Bone marrow aspirate smear · 40× oil immersion.
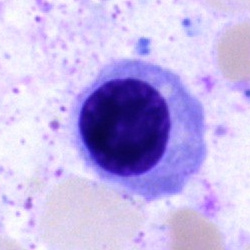

Cell type: erythroblast.